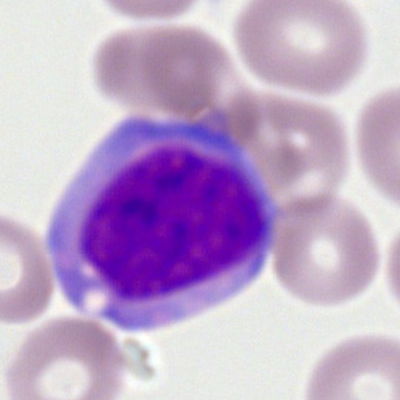
Peripheral blood film, cell at the center — myeloid blast.